Bone marrow smear:
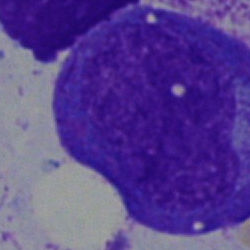
This is a progranulocyte.